Bone marrow smear; MGG-stained — 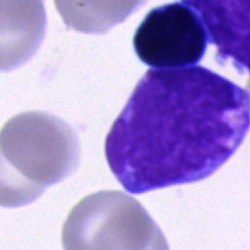 Cell type — blast.